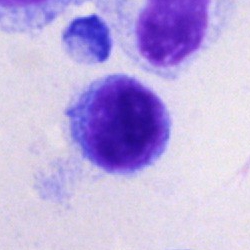Morphology consistent with a lymphocyte.